Bone marrow aspirate smear · brightfield, 40× oil-immersion objective:
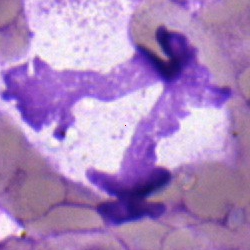

The cell shown is a polymorphonuclear neutrophil.